Bone marrow aspirate smear — 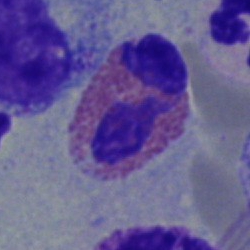 Morphology → eosinophil.